Peripheral blood smear; 400×400
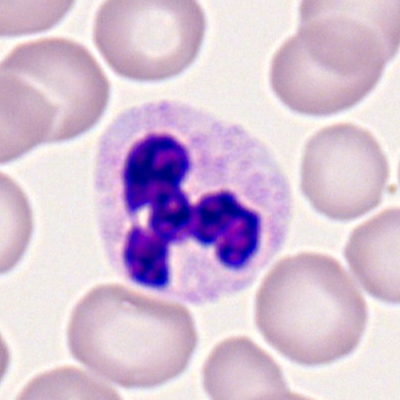 Polymorphonuclear neutrophil.